Image size 250×250; bone marrow smear.
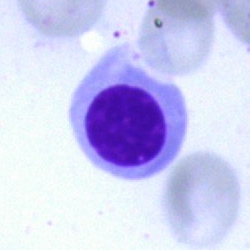 Showing a normoblast.